Bone marrow aspirate smear — 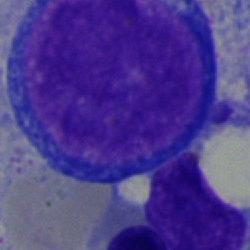The morphological class is pronormoblast.